Bone marrow smear · 250 by 250 pixels:
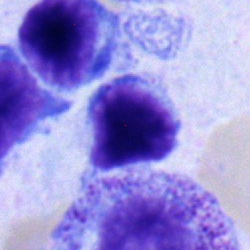

Classification: lymphocyte.